Bone marrow aspirate smear; 40× oil immersion — 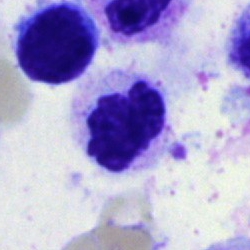Cell type = polymorphonuclear neutrophil.